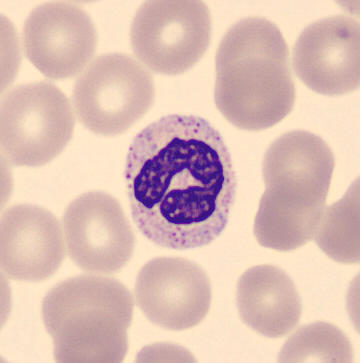 {"cell_type": "band neutrophil"}